May-Grünwald-Giemsa stain · 250×250 · bone marrow smear.
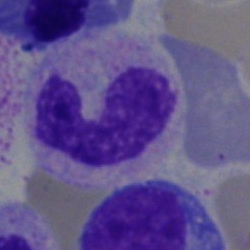
Q: What cell is this?
A: This is a neutrophil (segmented).